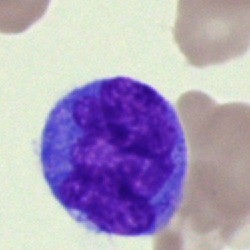
Cell type: monocyte.